Bone marrow smear. Image size 250×250.
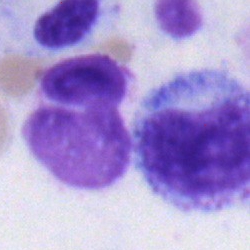
Cell at the center identified as a myelocyte.